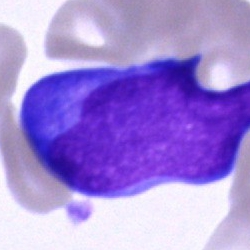{"cell_type": "blast"}